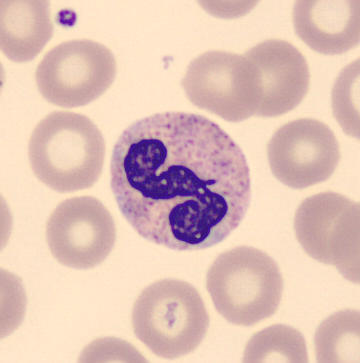
Q: What cell is this?
A: A segmented neutrophil.